Bone marrow smear: 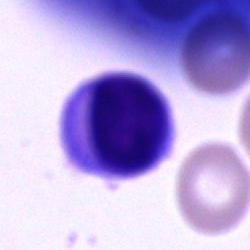
Morphology → lymphocyte.